Bone marrow smear:
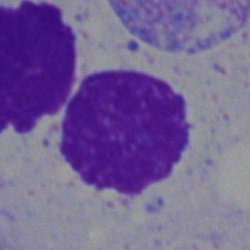

Morphology consistent with an artefact.